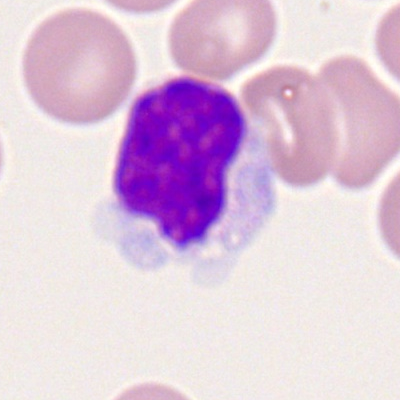
Morphology — typical lymphocyte.